Bone marrow smear; image size 250×250; May-Grünwald-Giemsa/Pappenheim stain.
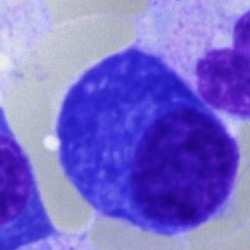 Plasmacyte.